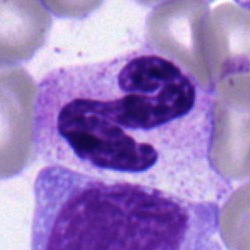
Polymorphonuclear neutrophil.